Pappenheim-stained · bone marrow smear · 250×250 px: 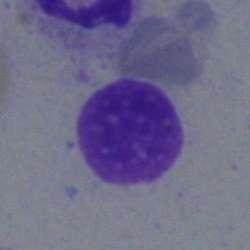

Classification — artifact.